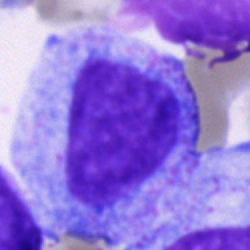

Cell at the center identified as a promyelocyte.